250×250 px · brightfield microscopy, 40× oil immersion · bone marrow smear — 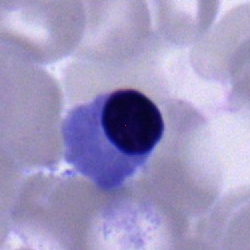
Showing a normoblast.